Bone marrow aspirate smear:
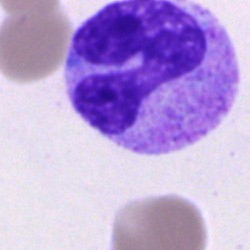 Cell = band neutrophil.